Bone marrow aspirate smear
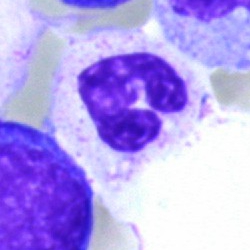
The cell type is polymorphonuclear neutrophil.